May-Grünwald-Giemsa/Pappenheim stain · field centered on one cell · bone marrow aspirate smear:
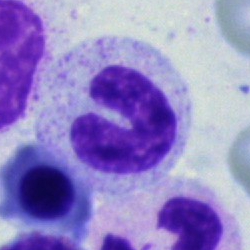

Cell: stab cell.